Bone marrow smear — 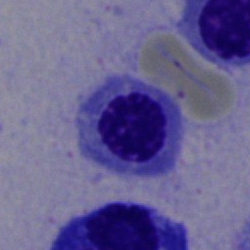

Q: What is the morphological classification of this cell?
A: A nucleated red cell.